Bone marrow aspirate smear. May-Grünwald-Giemsa/Pappenheim stain.
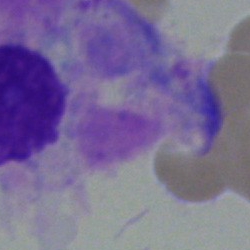

Morphology — artifact.